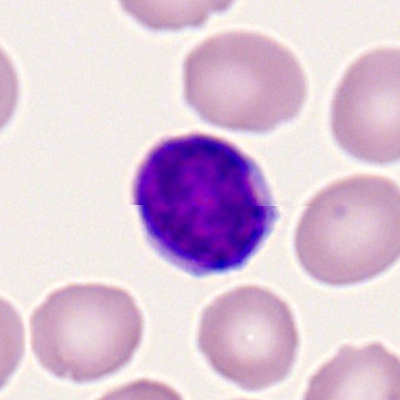Morphology consistent with a typical lymphocyte.